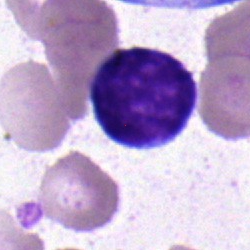
Bone marrow smear showing a lymphocyte.